Bone marrow aspirate smear: 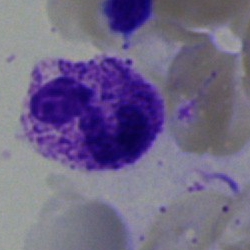 The morphological class is segmented neutrophil.